Bone marrow aspirate smear
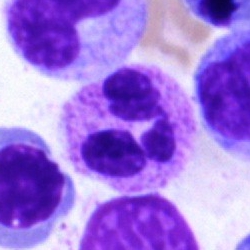 Polymorphonuclear neutrophil.